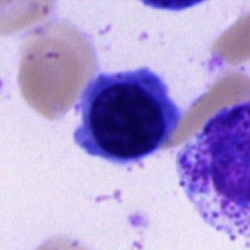Morphology consistent with a nucleated red blood cell.